250×250; bone marrow aspirate smear: 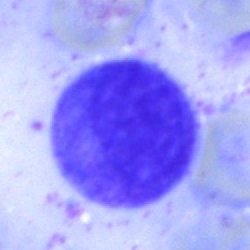Cell type = unidentifiable cell.